Field centered on one cell · bone marrow aspirate smear.
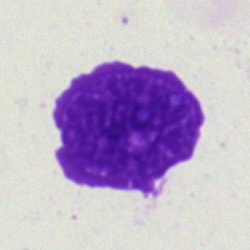
Q: What is shown here?
A: It is an artefact.